250×250 px; bone marrow smear
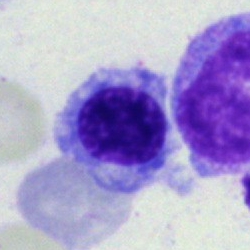
Cell type: normoblast.